Bone marrow smear
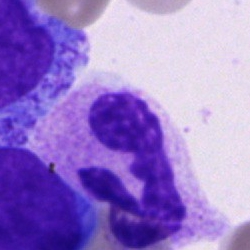
The cell shown is a segmented neutrophil.